250 by 250 pixels. Bone marrow aspirate smear — 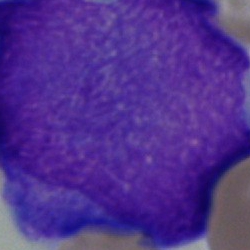
The cell shown is a blast.